Peripheral blood film — 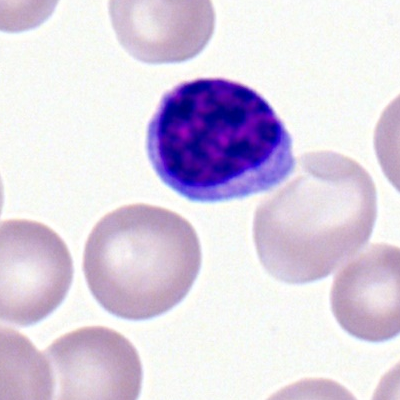 The cell shown is a typical lymphocyte.